250 by 250 pixels · bone marrow smear:
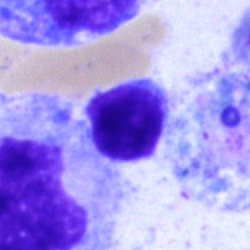 {"cell_type": "lymphocyte", "lineage": "lymphoid"}